Cropped around one cell. Romanowsky stain. Peripheral blood smear:
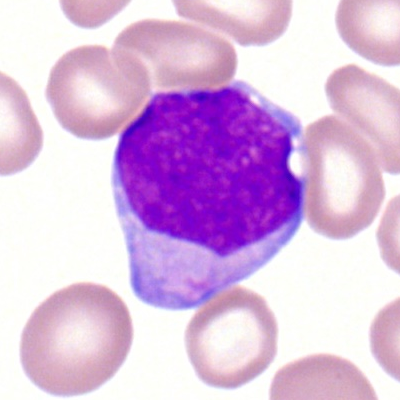Showing a myeloid blast.